Bone marrow aspirate smear:
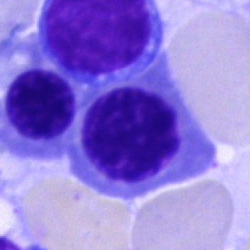Morphological class — nucleated red cell.